Brightfield microscopy, 40× oil immersion; bone marrow aspirate smear.
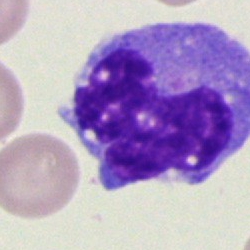
The morphological class is monocyte.